Bone marrow smear
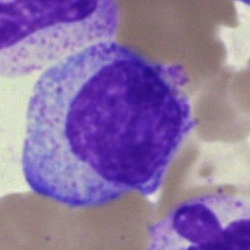

This is a myelocyte.